Brightfield, 40× oil-immersion objective. Bone marrow smear — 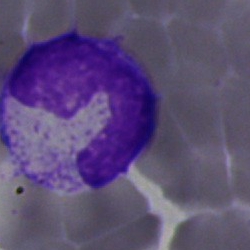{"cell_type": "stab cell", "lineage": "myeloid"}